Bone marrow aspirate smear: 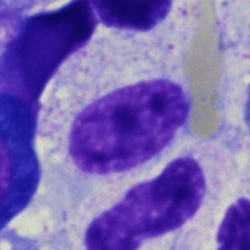

Q: What is the morphological classification of this cell?
A: It is a metamyelocyte.